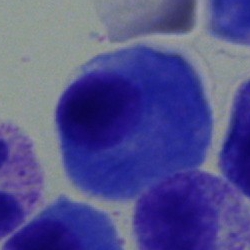 Morphology → basophilic granulocyte.